Bone marrow aspirate smear; May-Grünwald-Giemsa stain — 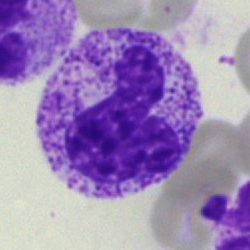

Morphology consistent with a polymorphonuclear neutrophil.